Brightfield, 100× oil-immersion objective; peripheral blood film — 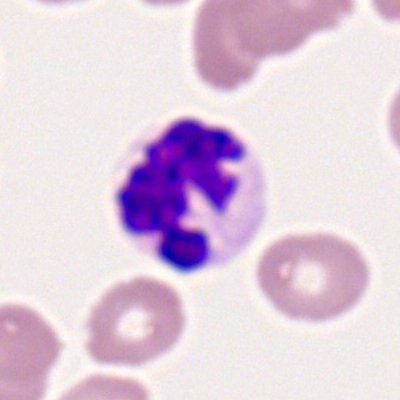{"cell_type": "segmented neutrophil"}